40× oil immersion. Bone marrow aspirate smear. Single-cell crop — 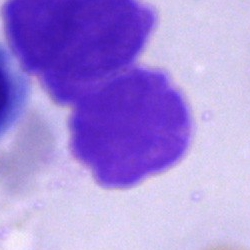 Cell type: artefact.